Bone marrow smear · field centered on one cell · May-Grünwald-Giemsa/Pappenheim stain:
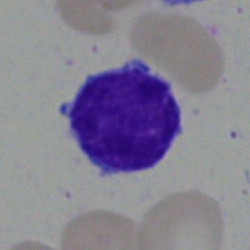 Q: Identify the cell.
A: A myelocyte.